Bone marrow smear — 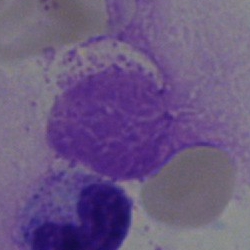 The morphological class is artefact.